Bone marrow aspirate smear — 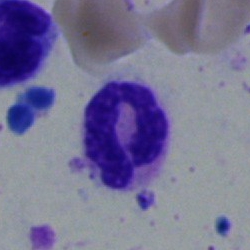 The cell type is segmented neutrophil.